Bone marrow smear — 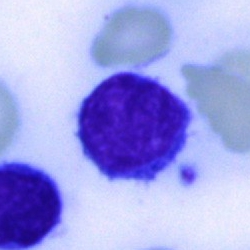 {"cell_type": "lymphocyte"}